Bone marrow aspirate smear: 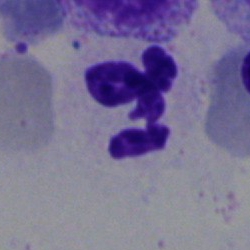Morphological class = polymorphonuclear neutrophil.